Brightfield, 40× oil-immersion objective · bone marrow smear · image size 250×250.
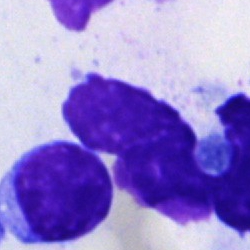Morphology consistent with an artefact.